Bone marrow aspirate smear. Single-cell crop
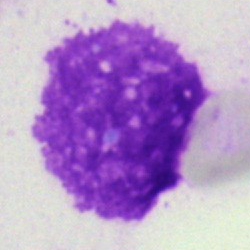
Artifact.